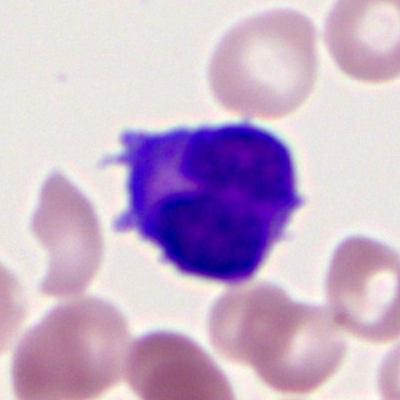Peripheral blood film, cell at the center — myeloid blast.